Pappenheim-stained. Brightfield microscopy, 40× oil immersion. Bone marrow smear:
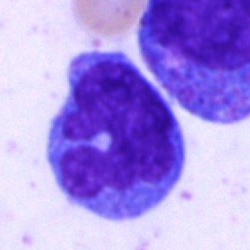

Cell: monocyte.